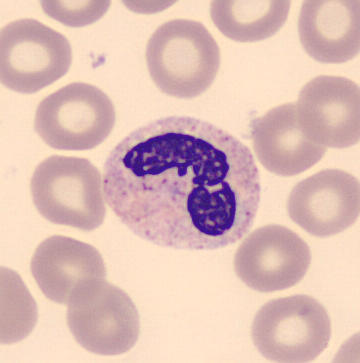 Cell at the center identified as a polymorphonuclear neutrophil.
Image: 360×363 px. May Grünwald-Giemsa stain. Peripheral blood smear.